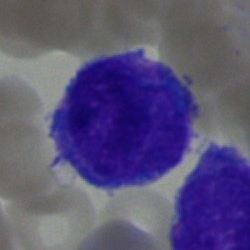
Specimen: bone marrow aspirate smear.
Cell type: blast.